May-Grünwald-Giemsa/Pappenheim stain; bone marrow aspirate smear; 250 by 250 pixels.
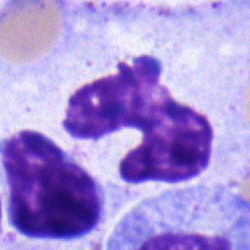

Classification: band neutrophil.